Peripheral blood film: 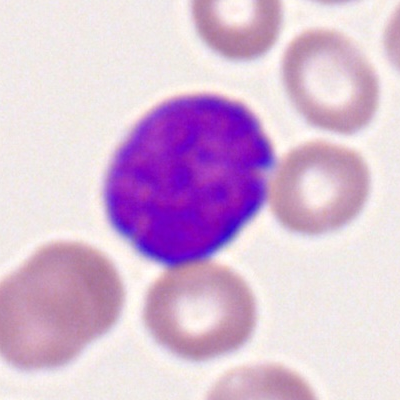Cell type = myeloid blast.